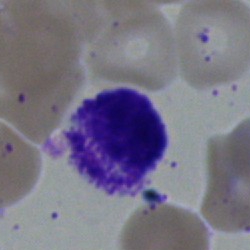Single-cell crop from a bone marrow smear: myelocyte.